40× objective, oil immersion. Bone marrow smear
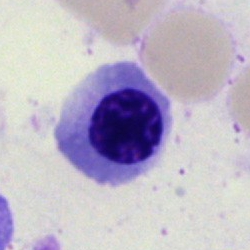

Classification: erythroblast.